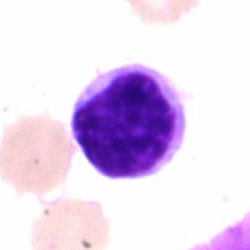
Q: What type of cell is this?
A: Lymphocyte.